Pappenheim-stained. Bone marrow aspirate smear: 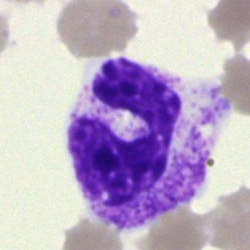
Polymorphonuclear neutrophil.